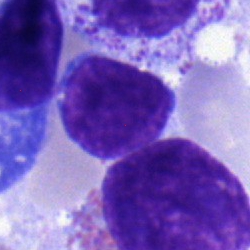
Specimen: bone marrow aspirate smear.
Classification: lymphocyte.